Bone marrow smear. 40× objective, oil immersion.
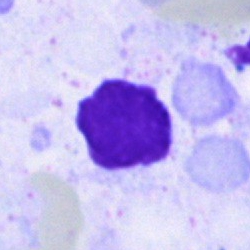Specimen: bone marrow smear.
Cell: artifact.